Bone marrow smear:
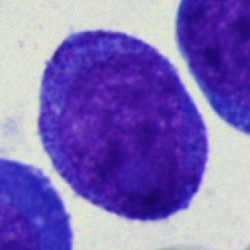 Cell = blast.